Imaged on a CellaVision DM96 analyser · peripheral blood smear — 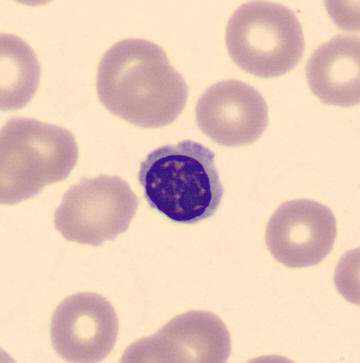

Cell = nucleated red cell.